Bone marrow smear; brightfield, 40× oil-immersion objective; MGG-stained.
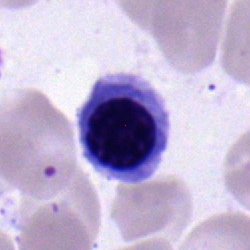
Morphological class — erythroblast.